100× objective, oil immersion · field centered on one cell · peripheral blood smear: 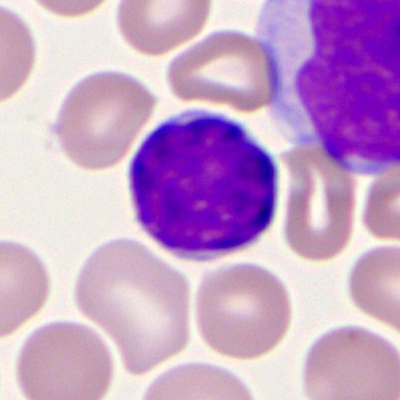

Morphological class = lymphocyte.